May-Grünwald-Giemsa stain. Bone marrow aspirate smear — 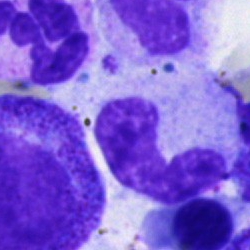Specimen: bone marrow smear.
Morphological class: band neutrophil.